Bone marrow aspirate smear
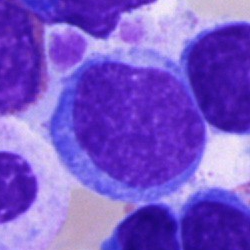

Morphological class = blast.